Bone marrow smear; May-Grünwald-Giemsa stain: 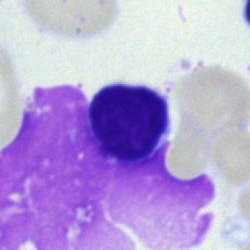
The cell shown is a lymphocyte.